Peripheral blood smear: 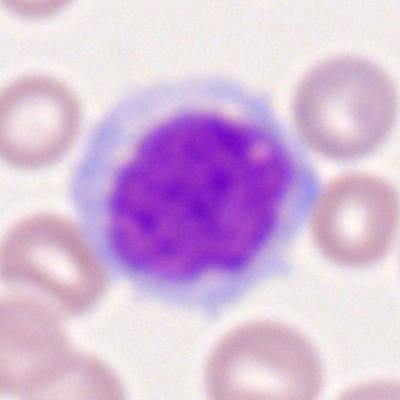
Cell type — monocyte.